Bone marrow aspirate smear · brightfield microscopy, 40× oil immersion · field centered on one cell:
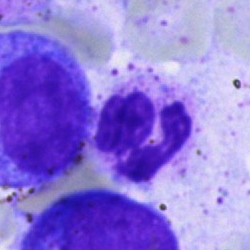
The cell type is neutrophil (segmented).